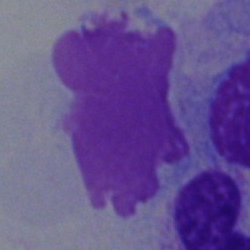

The cell shown is an artifact.